Peripheral blood smear · Romanowsky-stained · cropped around one cell.
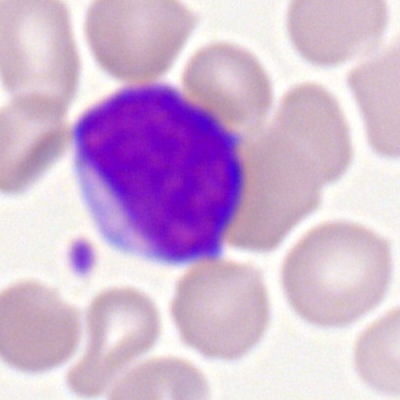 Morphology → myeloid blast.